Peripheral blood film: 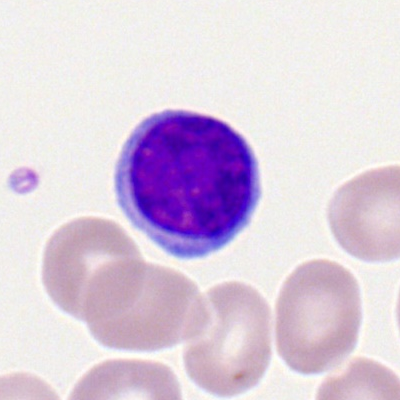 Classification — typical lymphocyte.